Bone marrow smear. May-Grünwald-Giemsa stain
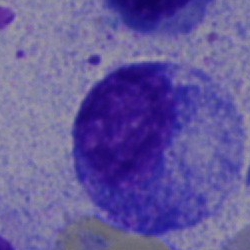

Classification — progranulocyte.